Bone marrow aspirate smear.
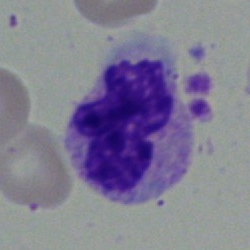 Morphology — polymorphonuclear neutrophil.